Bone marrow smear; 250×250 — 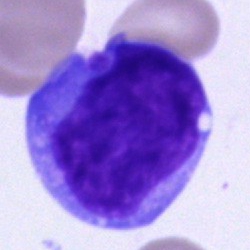
The cell shown is a blast.